Bone marrow smear. 40× oil immersion. Image size 250×250: 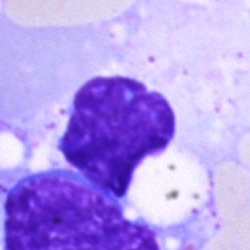 Q: What is shown here?
A: This is an artifact.